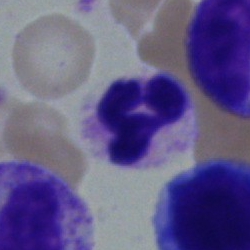
Cell: polymorphonuclear neutrophil.